Bone marrow aspirate smear · 40× objective, oil immersion: 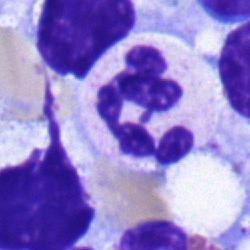This is a polymorphonuclear neutrophil.